Bone marrow aspirate smear
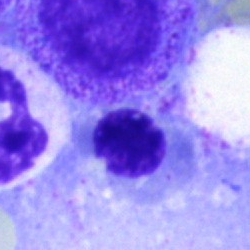

Nucleated red blood cell.